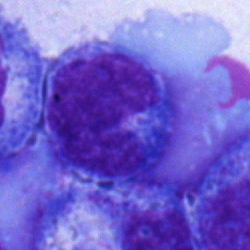

Morphological class = monocyte.